Cell of interest centered in the field · bone marrow smear: 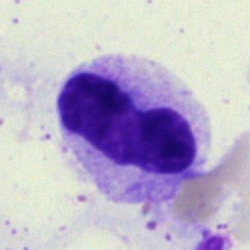Q: Which cell type is shown here?
A: Band-form neutrophil.